Bone marrow aspirate smear; MGG-stained — 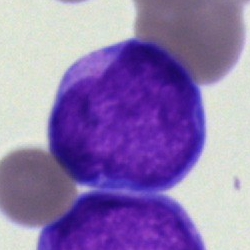

Cell = blast.